Bone marrow smear; image size 250×250; single-cell crop:
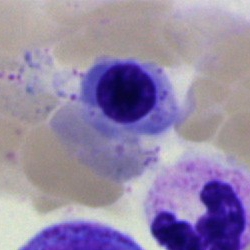 Classification — nucleated red cell.